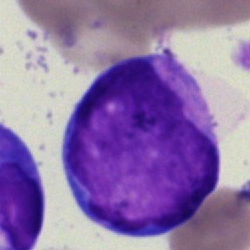 Classification = blast cell.